Bone marrow smear.
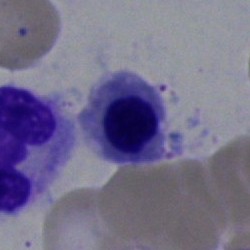
A normoblast.